Brightfield, 40× oil-immersion objective; cropped around one cell; bone marrow smear:
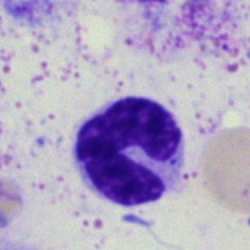Band neutrophil.